Bone marrow smear; MGG-stained
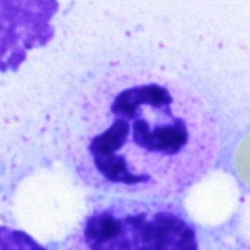Impression → polymorphonuclear neutrophil.